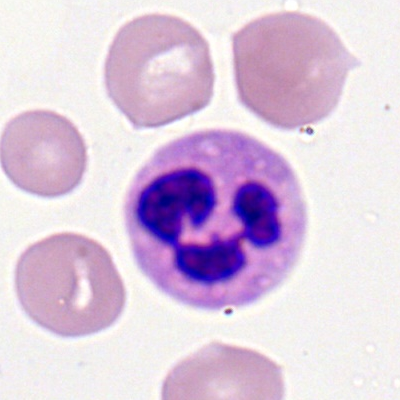 The cell shown is a segmented neutrophil.